Bone marrow aspirate smear; 250×250:
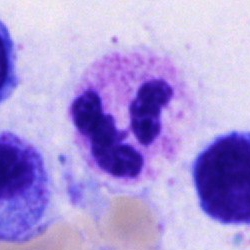Q: What is the morphological classification of this cell?
A: A polymorphonuclear neutrophil.